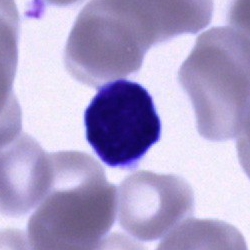

Q: Which cell type is shown here?
A: This is a lymphocyte.